Bone marrow aspirate smear.
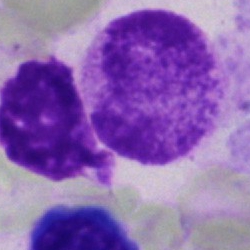 An artefact.